400 by 400 pixels. Cropped around one cell. Peripheral blood smear
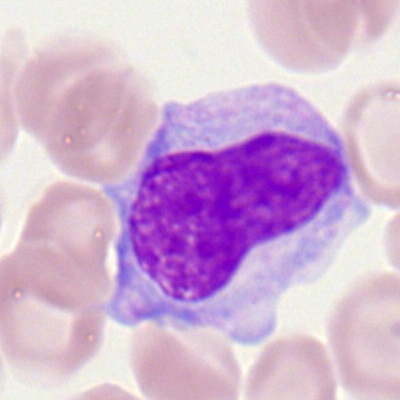
{"cell_type": "monocyte"}